Bone marrow smear — 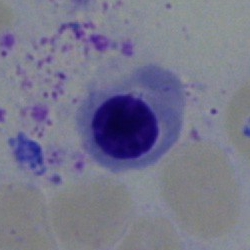
Q: What is the morphological classification of this cell?
A: Nucleated red blood cell.